Field centered on one cell. Bone marrow aspirate smear. 40× oil immersion: 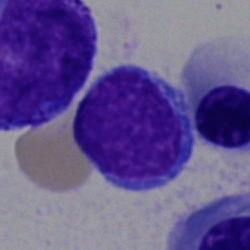

Classification: lymphocyte.